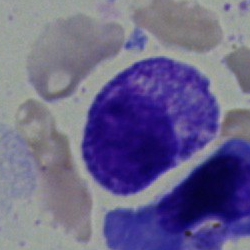
Impression — myelocyte.